Bone marrow aspirate smear; MGG-stained: 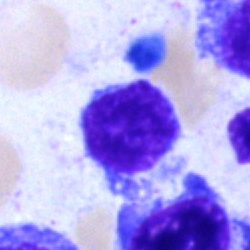Lymphocyte.